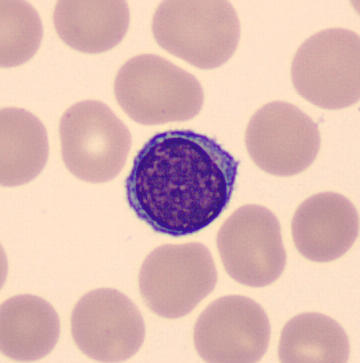 Cell type = lymphocyte. Preparation: 360 by 363 pixels. Peripheral blood film. Automated cell imaging (CellaVision DM96).